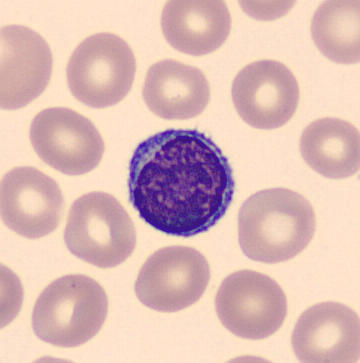 Q: Which cell type is shown here?
A: It is a lymphocyte.